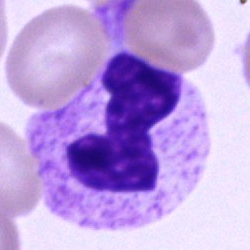Bone marrow aspirate smear, cell at the center — polymorphonuclear neutrophil.